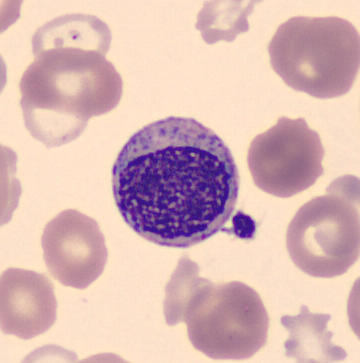
Cell type: myelocyte.
Peripheral blood smear.